Bone marrow smear — 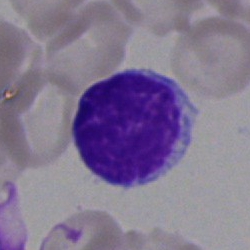

Impression → lymphocyte.